Bone marrow aspirate smear.
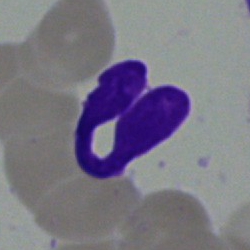Morphology — neutrophil (segmented).